Bone marrow smear — 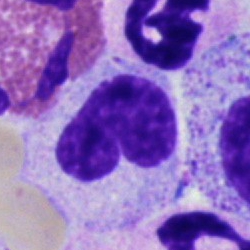

Impression — neutrophil (band).